Bone marrow smear; field centered on one cell:
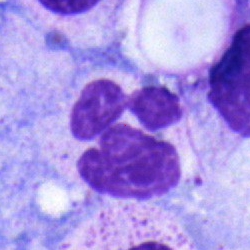Cell = segmented neutrophil.